Bone marrow smear; May-Grünwald-Giemsa stain: 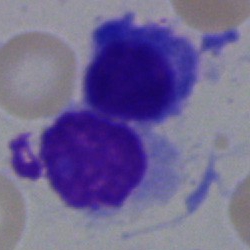
Q: What cell is this?
A: A plasma cell.